Brightfield, 40× oil-immersion objective. Bone marrow smear. May-Grünwald-Giemsa stain: 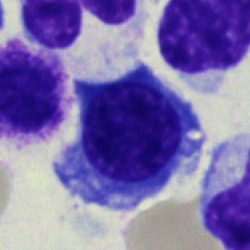 A nucleated red blood cell.